400×400. Peripheral blood smear — 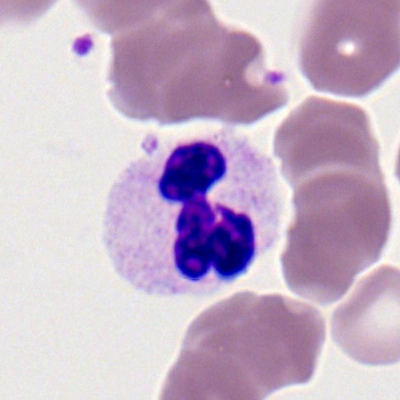

Morphological class — polymorphonuclear neutrophil.